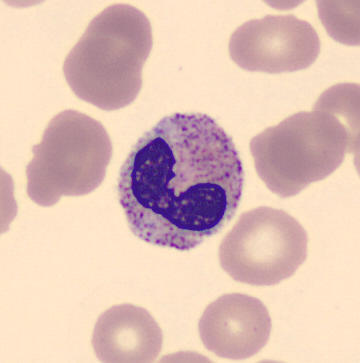
Acquisition: Peripheral blood film.
The cell is band neutrophil.